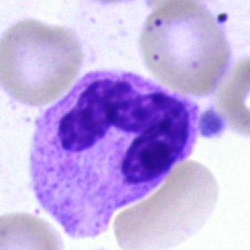Showing a segmented neutrophil.